Bone marrow aspirate smear
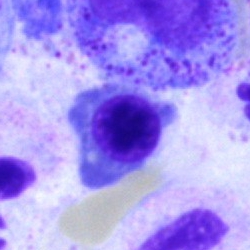Q: Identify the cell.
A: This is a nucleated red blood cell.